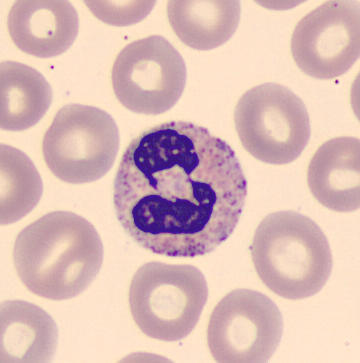 Morphology consistent with a neutrophil (segmented). Image: Peripheral blood film.